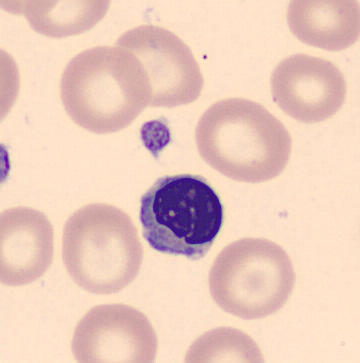

Specimen: peripheral blood smear.
Cell: normoblast.